Field centered on one cell; bone marrow smear
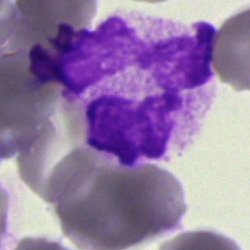
Q: What is shown here?
A: It is an artifact.